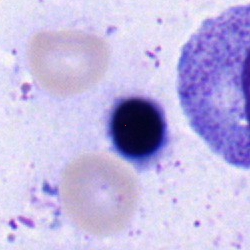 Nucleated red cell.